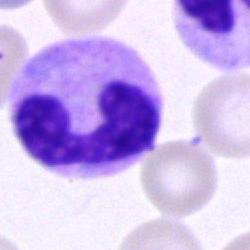The cell is band-form neutrophil.